Bone marrow smear:
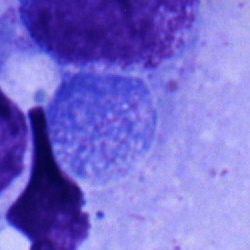
Specimen: bone marrow aspirate smear.
Morphological class: promyelocyte.
Lineage: myeloid.